Pappenheim-stained; bone marrow smear; 40× objective, oil immersion:
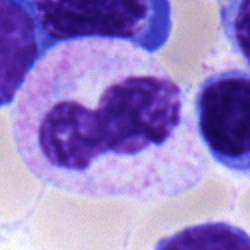Specimen: bone marrow aspirate smear.
Cell: polymorphonuclear neutrophil.
Lineage: myeloid.